Pappenheim-stained. Bone marrow aspirate smear: 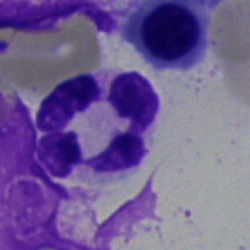 Showing a neutrophil (segmented).